Cell of interest centered in the field · bone marrow smear
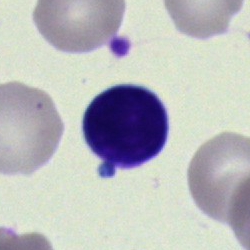

Cell type — lymphocyte.